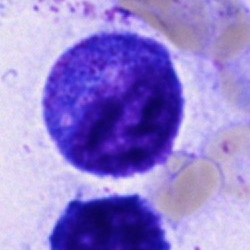Q: Which cell type is shown here?
A: Progranulocyte.